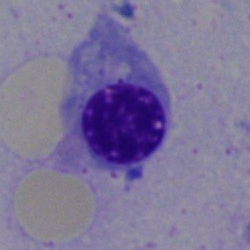 Morphology consistent with a nucleated red cell.